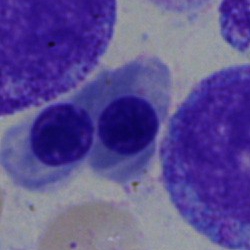 Specimen: bone marrow smear.
Cell type: normoblast.
Lineage: erythroid.